Bone marrow aspirate smear; single-cell crop:
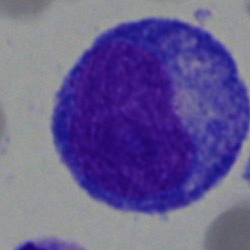

Promyelocyte.